Bone marrow aspirate smear — 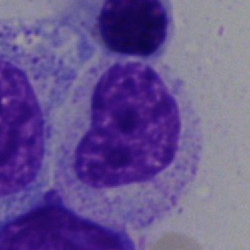 Q: Identify the cell.
A: This is a metamyelocyte.